Bone marrow smear.
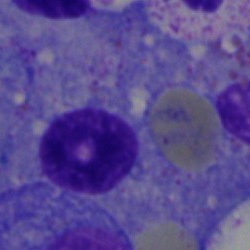
Specimen: bone marrow smear.
Classification: artifact.